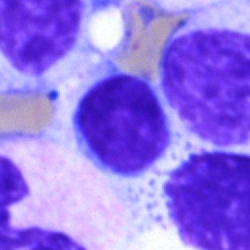

{"cell_type": "lymphocyte", "lineage": "lymphoid"}